Cropped around one cell; bone marrow smear; Pappenheim-stained — 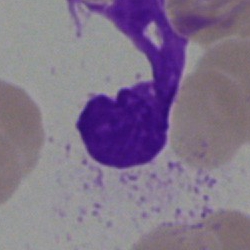 Artefact.